Bone marrow aspirate smear.
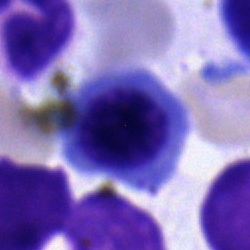{"cell_type": "nucleated red cell", "lineage": "erythroid"}